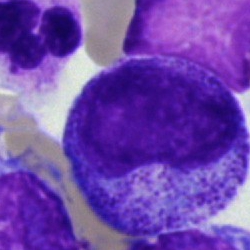 Impression → progranulocyte.